Bone marrow smear
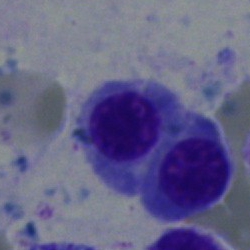
Q: What is the morphological classification of this cell?
A: This is a nucleated red blood cell.